Bone marrow aspirate smear; Pappenheim-stained:
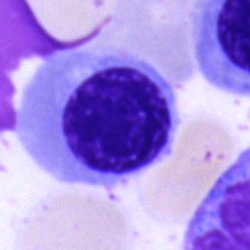
Classification: blast.